250×250; bone marrow smear
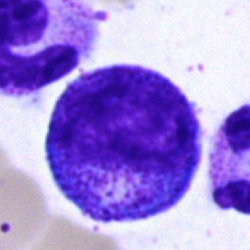
Q: What cell is this?
A: Progranulocyte.